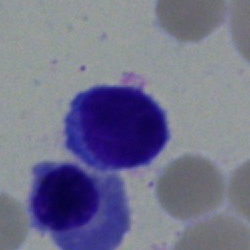
Cell: lymphocyte.